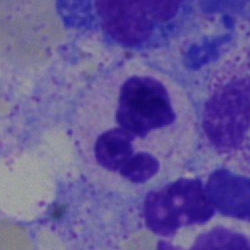

A polymorphonuclear neutrophil on a bone marrow smear.